Brightfield, 40× oil-immersion objective · bone marrow smear
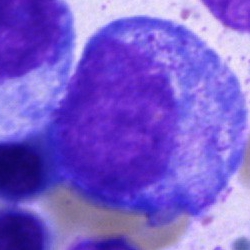

{"cell_type": "progranulocyte", "lineage": "myeloid"}